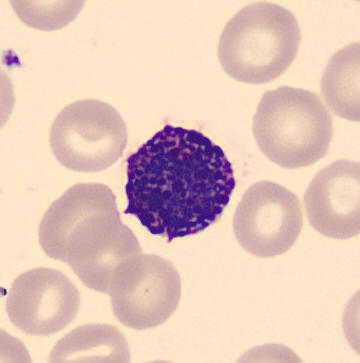 Acquisition: Cropped around one cell; peripheral blood smear.

The cell shown is a basophil.